Bone marrow smear · MGG-stained:
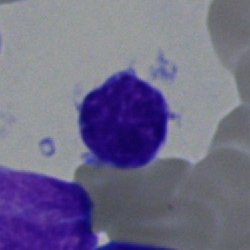 Impression → lymphocyte.